Field centered on one cell · brightfield, 40× oil-immersion objective · bone marrow aspirate smear:
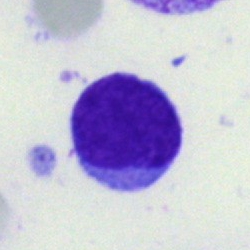
Specimen: bone marrow smear.
Cell: lymphocyte.